Bone marrow aspirate smear.
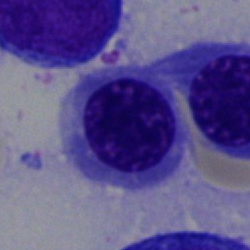

This is a nucleated red blood cell.